Bone marrow smear. 40× oil immersion: 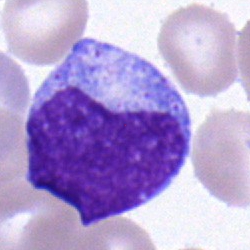Impression → progranulocyte.